Bone marrow smear — 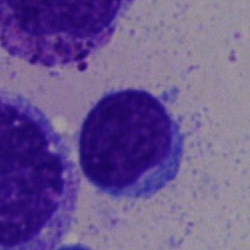

Morphology — lymphocyte.